250×250; bone marrow aspirate smear — 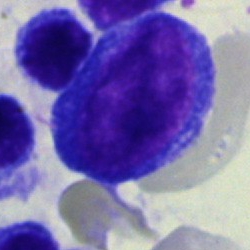 Specimen: bone marrow smear.
Classification: pronormoblast.
Lineage: erythroid.